Bone marrow aspirate smear
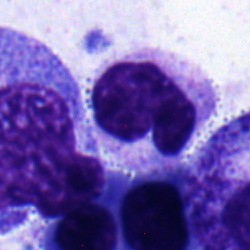 Neutrophil (band).